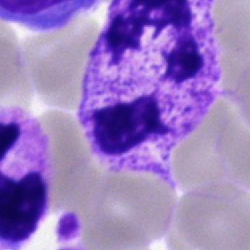Impression → polymorphonuclear neutrophil.